Bone marrow aspirate smear · Pappenheim-stained: 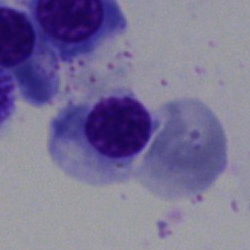
This is an erythroblast.